Cell of interest centered in the field; bone marrow aspirate smear: 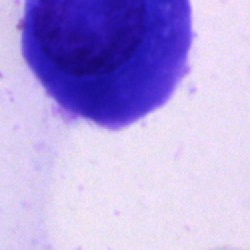Cell type: plasmacyte.